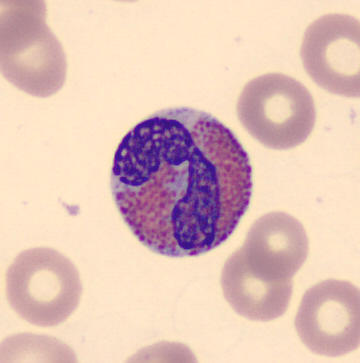

Preparation: Cropped around one cell · peripheral blood smear. Cell = eosinophil.